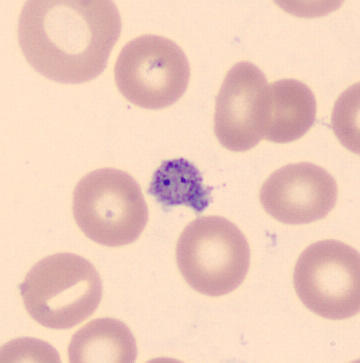
Morphology → platelet (thrombocyte).